Bone marrow smear — 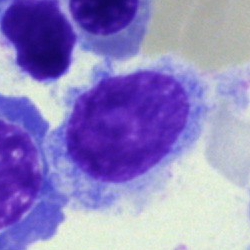 Specimen: bone marrow smear.
Cell type: hairy cell.
Lineage: lymphoid.